Bone marrow smear · MGG-stained · 250×250.
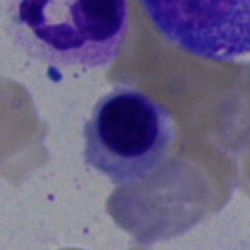

Impression → nucleated red blood cell.